Bone marrow aspirate smear
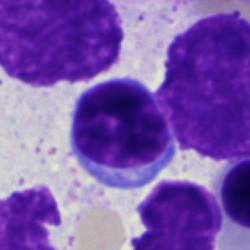 Morphological class: lymphocyte.